Bone marrow aspirate smear · brightfield, 40× oil-immersion objective: 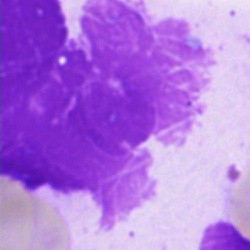
{"cell_type": "artifact"}